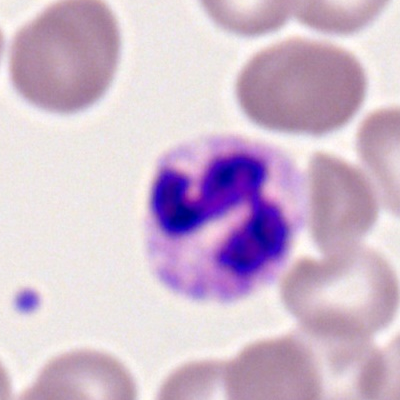Showing a neutrophil (segmented).